Bone marrow aspirate smear; 250 by 250 pixels; brightfield microscopy, 40× oil immersion:
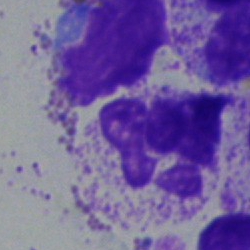

Morphology — polymorphonuclear neutrophil.